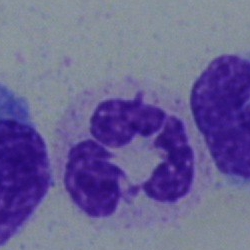

A segmented neutrophil on a bone marrow smear.